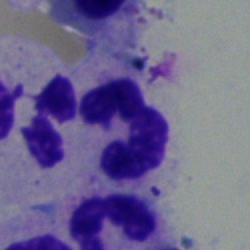

Cell — polymorphonuclear neutrophil.